Bone marrow smear:
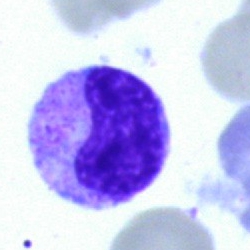

Morphological class — neutrophil (band).